Bone marrow aspirate smear: 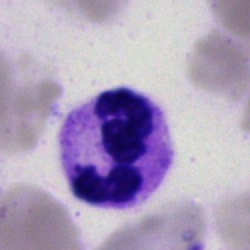
The cell shown is a neutrophil (segmented).